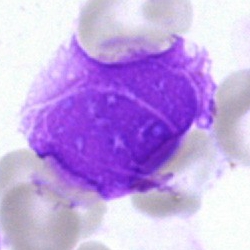

{"cell_type": "artefact"}